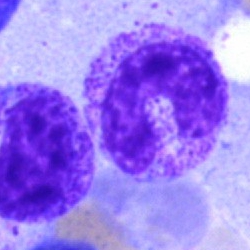Bone marrow aspirate smear, cell at the center — band-form neutrophil.